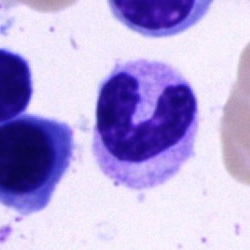 Bone marrow smear showing a stab cell.